May-Grünwald-Giemsa stain; field centered on one cell; bone marrow aspirate smear:
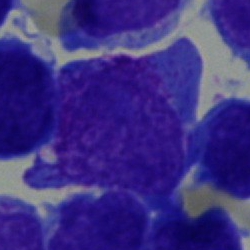

Cell: blast cell.